M8 digital microscope (Precipoint), 100× oil immersion; peripheral blood smear: 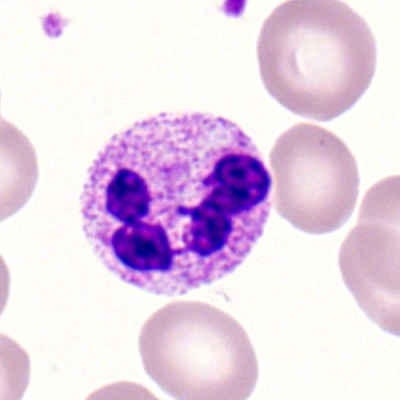

Classification = polymorphonuclear neutrophil.